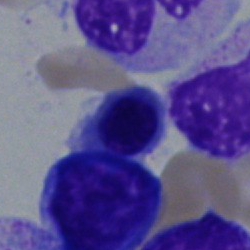A nucleated red blood cell.